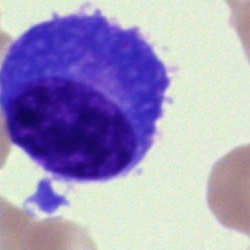Plasmacyte.